Bone marrow smear. Cropped around one cell: 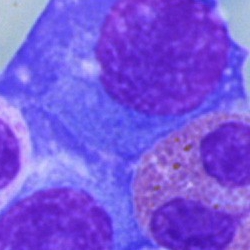
The cell shown is a plasmacyte.